Bone marrow smear
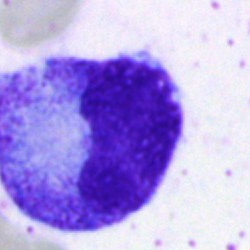

Showing a progranulocyte.